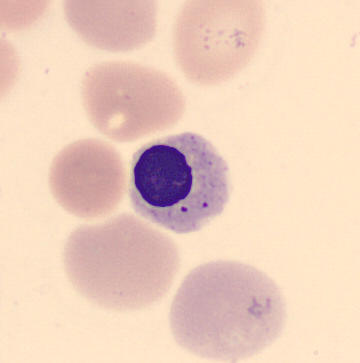Specimen: peripheral blood film.
Cell type: normoblast.